Bone marrow smear · 250 by 250 pixels
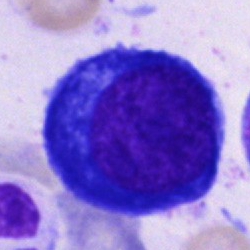

Specimen: bone marrow smear.
Morphological class: pronormoblast.